Bone marrow aspirate smear
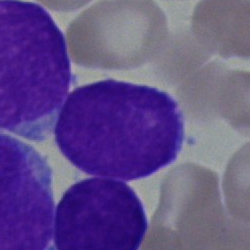This is a blast.